Brightfield microscopy, 40× oil immersion; bone marrow aspirate smear:
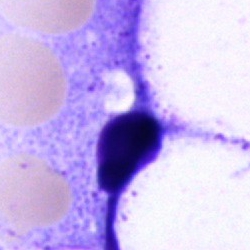
{"cell_type": "artefact"}